250×250 px. Bone marrow smear — 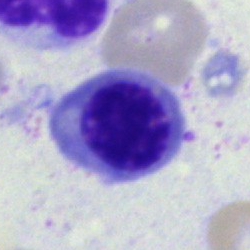The cell type is nucleated red blood cell.